Bone marrow aspirate smear. 40× oil immersion. Cropped around one cell:
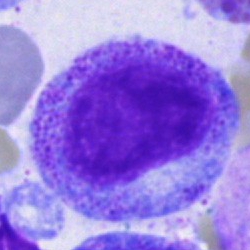

Cell at the center identified as a promyelocyte.